Bone marrow smear. Image size 250×250. Single-cell crop
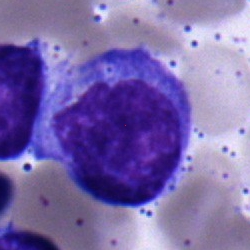

Q: Which cell type is shown here?
A: It is a monocyte.